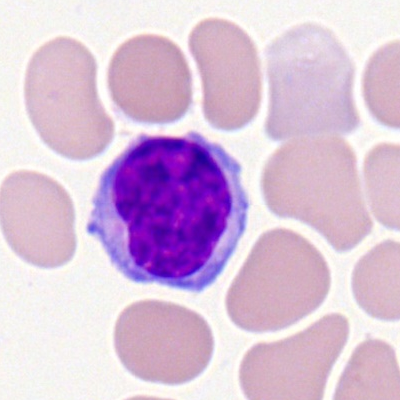Q: What is shown here?
A: A lymphocyte.